Bone marrow smear · May-Grünwald-Giemsa stain
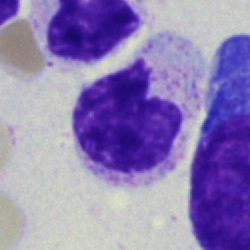

Cell = myelocyte.